Bone marrow aspirate smear · brightfield microscopy, 40× oil immersion.
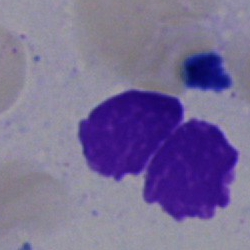

Morphology → artefact.